Brightfield microscopy, 40× oil immersion; bone marrow aspirate smear:
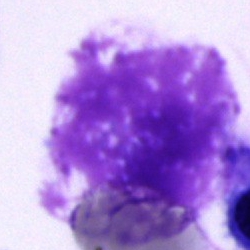{"cell_type": "artefact"}